Bone marrow aspirate smear. May-Grünwald-Giemsa stain.
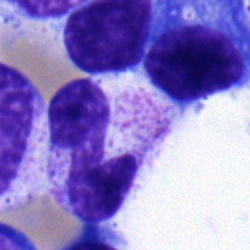

Band neutrophil.